Bone marrow aspirate smear · MGG-stained — 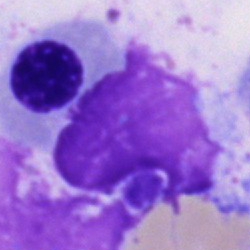 Q: What is shown here?
A: Artifact.